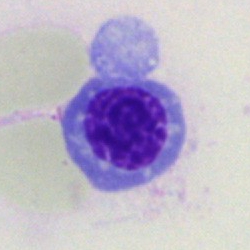 The cell type is nucleated red blood cell.